Bone marrow smear. May-Grünwald-Giemsa/Pappenheim stain. Brightfield microscopy, 40× oil immersion: 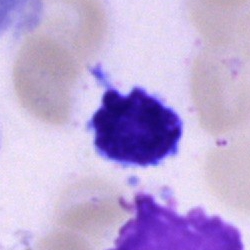Q: What cell is this?
A: This is a lymphocyte.